Peripheral blood smear.
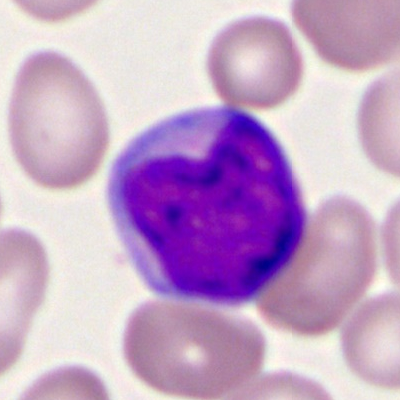{"cell_type": "myeloid blast"}